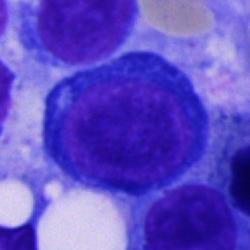
Morphological class = proerythroblast.